Bone marrow smear.
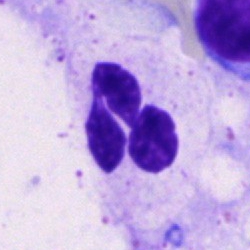

A polymorphonuclear neutrophil.